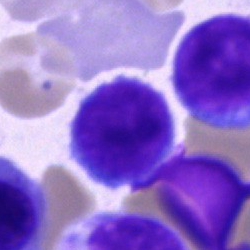

Classification — lymphocyte.